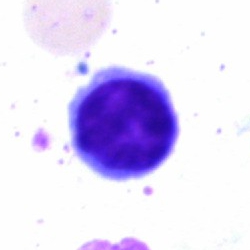 A lymphocyte on a bone marrow smear.